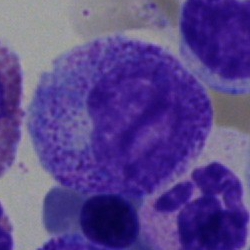

The classification is metamyelocyte.